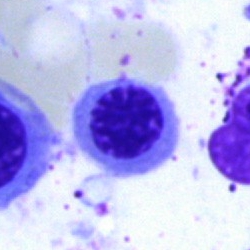
Classification: normoblast.